Bone marrow aspirate smear: 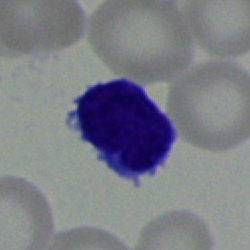

Q: Identify the cell.
A: This is a lymphocyte.